Bone marrow aspirate smear
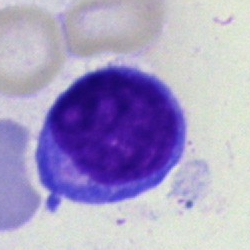Cell type = lymphocyte.